Peripheral blood smear. Image size 400×400
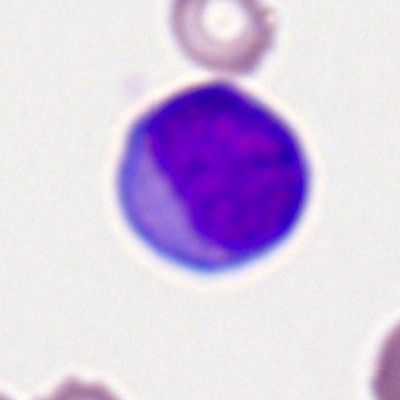
A myeloblast.